Bone marrow aspirate smear — 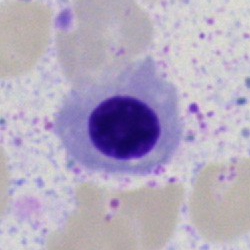 Morphology → nucleated red cell.